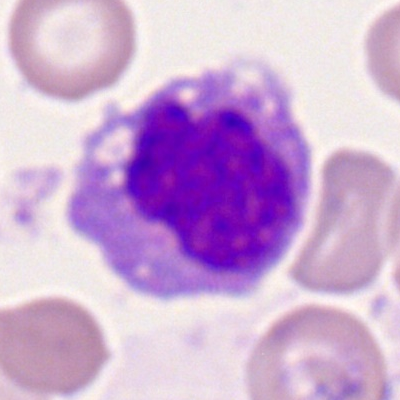 A monocyte.